Bone marrow smear · brightfield, 40× oil-immersion objective · 250×250:
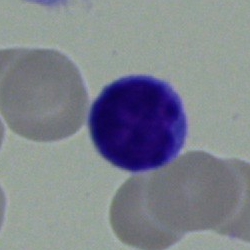

{"cell_type": "lymphocyte", "lineage": "lymphoid"}